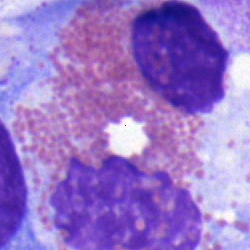Cell = eosinophilic granulocyte.